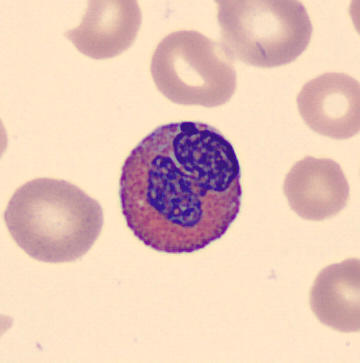Q: Which cell type is shown here?
A: It is an eosinophil. May-Grünwald-Giemsa-stained; peripheral blood film.